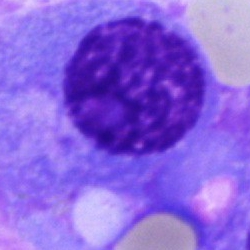
This is a plasma cell.